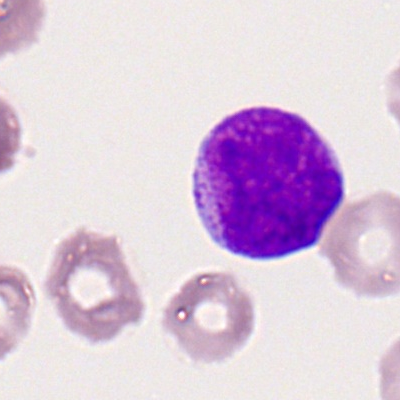 Peripheral blood film, cell at the center — myeloblast.